Peripheral blood film: 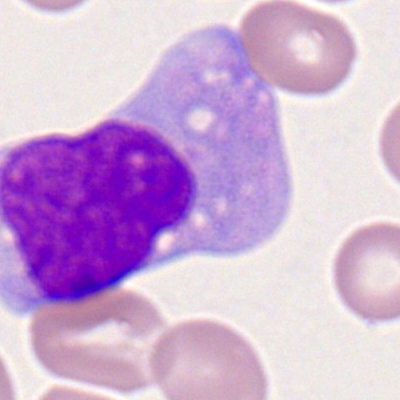Morphology → monocyte.